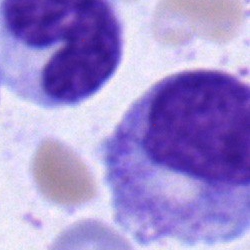Specimen: bone marrow aspirate smear.
Cell type: myelocyte.